Bone marrow aspirate smear.
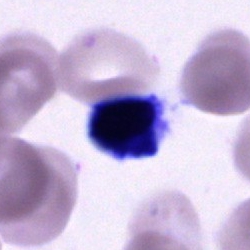 Q: Which cell type is shown here?
A: This is an unidentifiable cell.